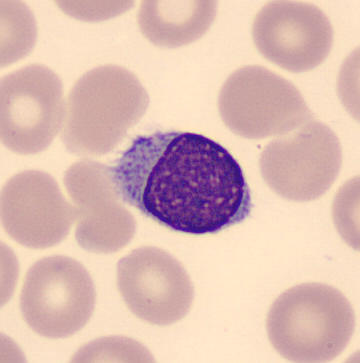
Peripheral blood film; field centered on one cell; May Grünwald-Giemsa stain.
Morphological class — lymphocyte.